Bone marrow smear · 250 by 250 pixels.
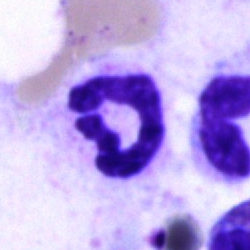Cell type = segmented neutrophil.